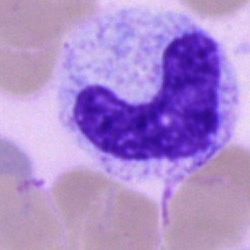 {"cell_type": "band neutrophil"}